Bone marrow smear.
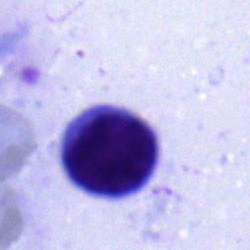

Specimen: bone marrow smear.
Classification: lymphocyte.
Lineage: lymphoid.